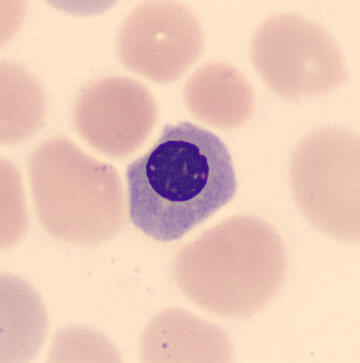

Peripheral blood film. Classification = nucleated red blood cell.